Peripheral blood smear; image size 360×363: 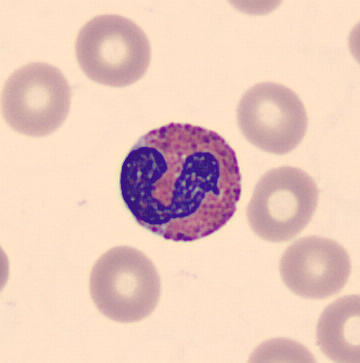
Specimen: peripheral blood film.
Classification: eosinophilic granulocyte.
Lineage: myeloid.